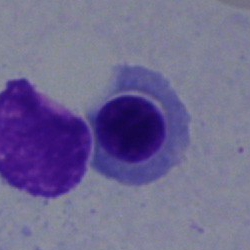The morphological class is normoblast.